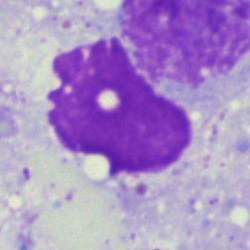 Q: What is shown here?
A: This is an artifact.